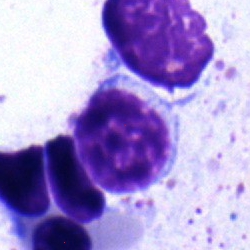 The classification is lymphocyte.